Peripheral blood smear — 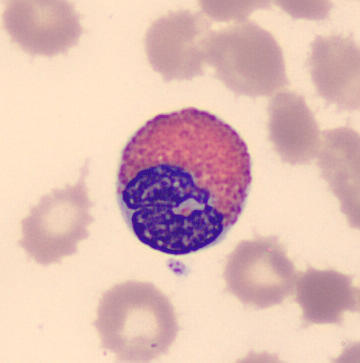

Classification: eosinophilic granulocyte.